40× objective, oil immersion; May-Grünwald-Giemsa/Pappenheim stain; bone marrow smear: 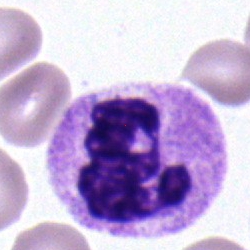
Cell type = polymorphonuclear neutrophil.